Pappenheim-stained. Cropped around one cell. Bone marrow aspirate smear:
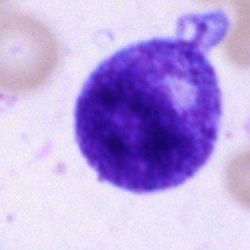
{"cell_type": "progranulocyte", "lineage": "myeloid"}